Bone marrow smear:
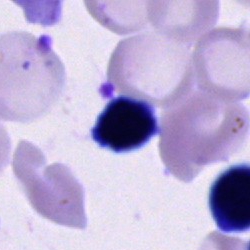
Cell type = unidentifiable cell.